Bone marrow aspirate smear. 250 by 250 pixels. Brightfield, 40× oil-immersion objective — 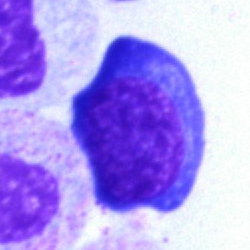Q: What is shown here?
A: This is a nucleated red cell.